May-Grünwald-Giemsa stain. Bone marrow smear. Brightfield microscopy, 40× oil immersion.
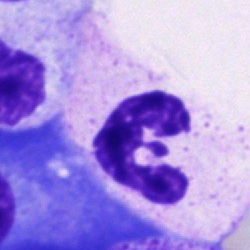

Q: What is shown here?
A: It is a segmented neutrophil.